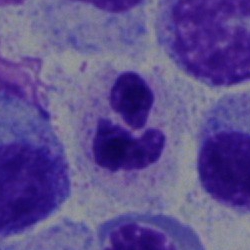
Morphological class — polymorphonuclear neutrophil.